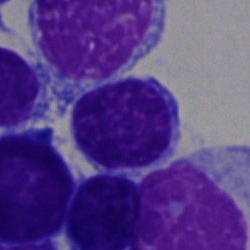The cell shown is a lymphocyte.